May-Grünwald-Giemsa stain. Bone marrow aspirate smear
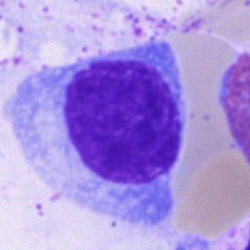Cell: plasma cell.